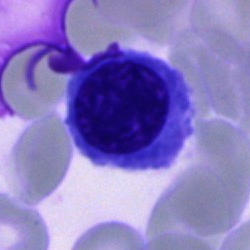

Bone marrow aspirate smear, cell at the center — nucleated red cell.